Bone marrow aspirate smear
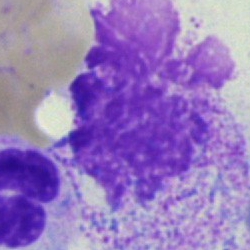
Morphological class: artifact.